May-Grünwald-Giemsa/Pappenheim stain. 40× oil immersion. Bone marrow smear.
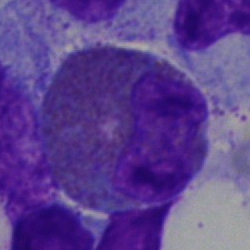This is an eosinophilic granulocyte.